Bone marrow aspirate smear: 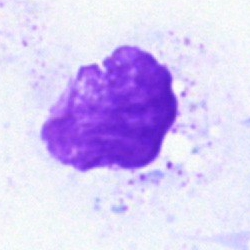Cell: artefact.